Bone marrow aspirate smear · cropped around one cell · brightfield, 40× oil-immersion objective:
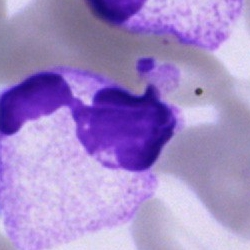

Cell at the center identified as a neutrophil (segmented).